Bone marrow aspirate smear; 40× objective, oil immersion
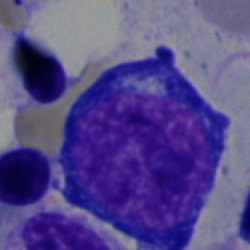

Morphology → pronormoblast.